Brightfield, 40× oil-immersion objective; bone marrow aspirate smear.
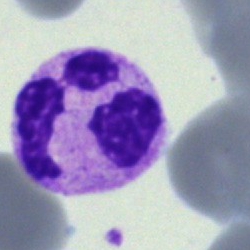Impression → neutrophil (segmented).